Bone marrow smear · May-Grünwald-Giemsa stain:
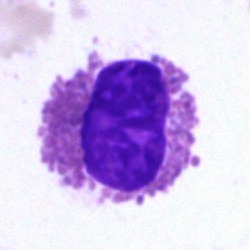 Eosinophil.